Bone marrow smear. Brightfield microscopy, 40× oil immersion:
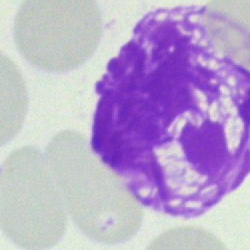 Q: What is shown here?
A: This is an artefact.